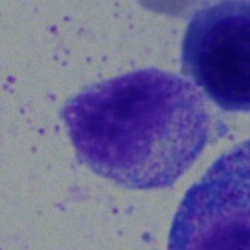
This is a myelocyte.